Bone marrow smear · May-Grünwald-Giemsa/Pappenheim stain
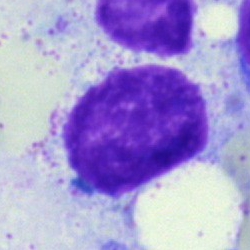

Specimen: bone marrow aspirate smear.
Classification: artefact.